Bone marrow smear — 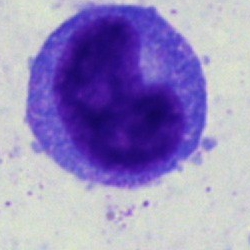

Morphological class = monocyte.